Bone marrow aspirate smear.
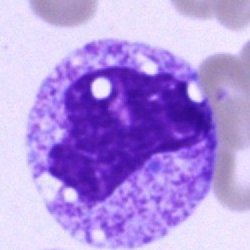
Morphology — neutrophil (segmented).